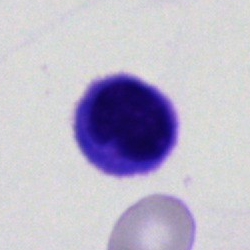 Cell type = lymphocyte.